Bone marrow smear.
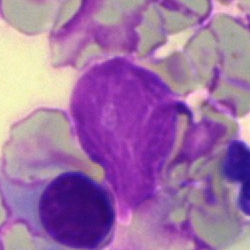
Morphology → artefact.